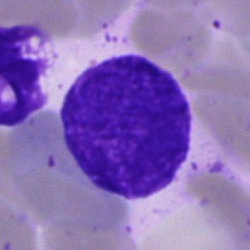
Q: What is shown here?
A: Artefact.